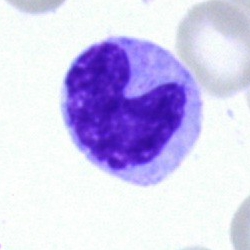 Q: What is shown here?
A: A band-form neutrophil.